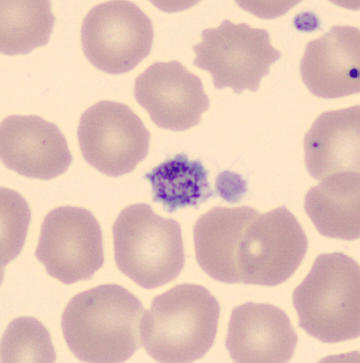 Image: Peripheral blood smear · May Grünwald-Giemsa stain · automated cell imaging (CellaVision DM96). The classification is thrombocyte.